Peripheral blood film; image size 360×363:
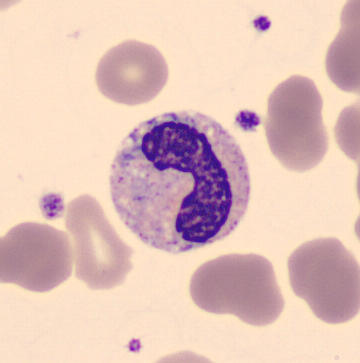 Morphological class — neutrophil (band).